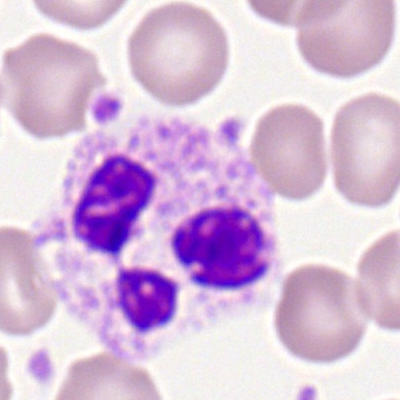

Cell type = segmented neutrophil.